Bone marrow aspirate smear: 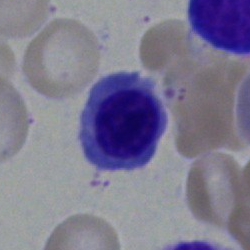

Specimen: bone marrow smear.
Cell type: nucleated red cell.
Lineage: erythroid.